40× objective, oil immersion · bone marrow aspirate smear · cell of interest centered in the field — 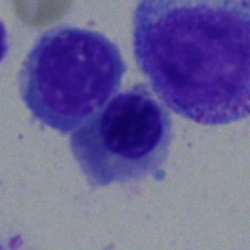 Q: What is shown here?
A: An erythroblast.